Bone marrow smear
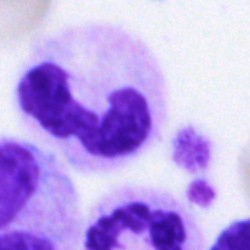Cell: segmented neutrophil.